Bone marrow smear.
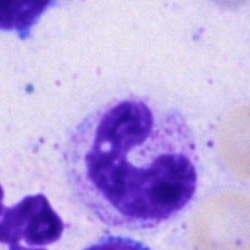

The cell is stab cell.